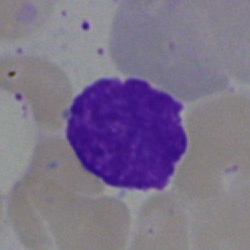

Specimen: bone marrow smear.
Classification: artefact.